Bone marrow aspirate smear · brightfield, 40× oil-immersion objective.
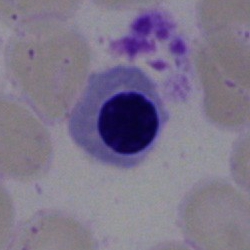 This is a nucleated red blood cell.